Romanowsky stain · peripheral blood smear — 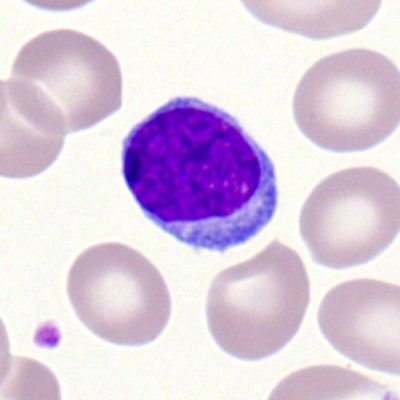The cell shown is a lymphocyte.